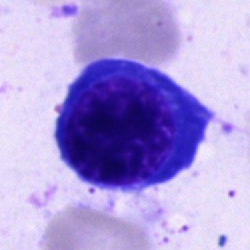

Q: Which cell type is shown here?
A: A nucleated red cell.